Bone marrow smear
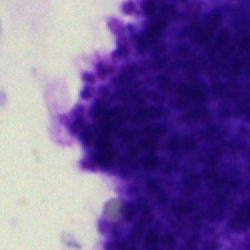

Cell at the center identified as an artefact.